250×250 px · bone marrow aspirate smear.
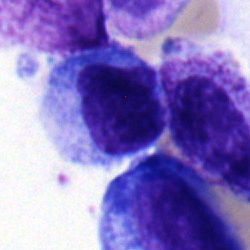

Specimen: bone marrow aspirate smear.
Cell: monocyte.